Peripheral blood film:
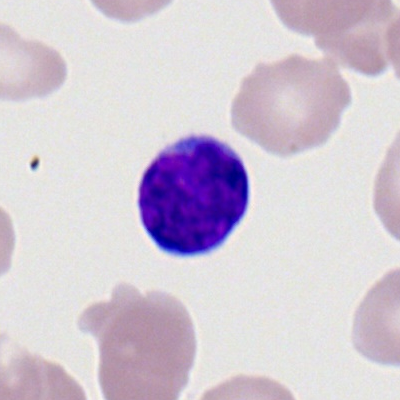Morphological class — lymphocyte.